Brightfield microscopy, 40× oil immersion. Bone marrow aspirate smear. Field centered on one cell — 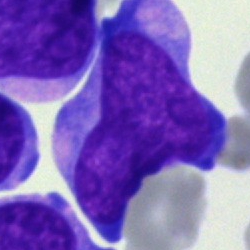A blast cell.